Bone marrow aspirate smear; May-Grünwald-Giemsa/Pappenheim stain; 250×250:
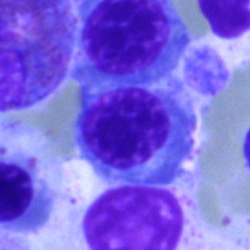Nucleated red cell.